250×250. Bone marrow smear. Cell of interest centered in the field:
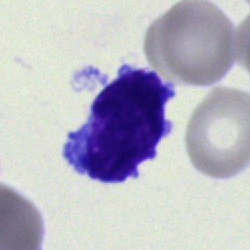A blast.